Bone marrow smear.
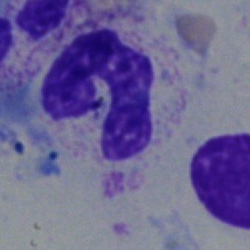

A band neutrophil.